MGG-stained · bone marrow aspirate smear · 250×250 px:
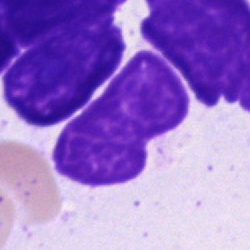Morphology — artifact.